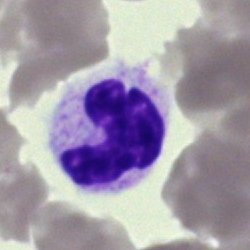 Specimen: bone marrow aspirate smear.
Morphological class: neutrophil (segmented).